May-Grünwald-Giemsa stain · bone marrow smear · single-cell crop:
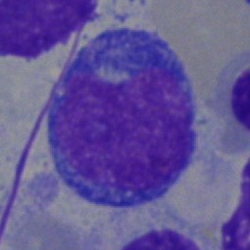 A progranulocyte.